Bone marrow smear; brightfield microscopy, 40× oil immersion — 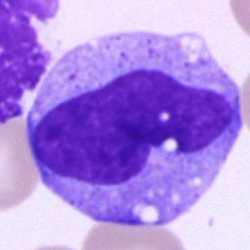

This is a monocyte.